Bone marrow aspirate smear; field centered on one cell — 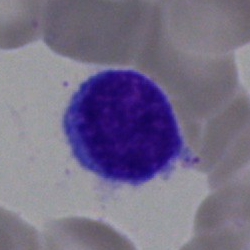 {"cell_type": "lymphocyte", "lineage": "lymphoid"}